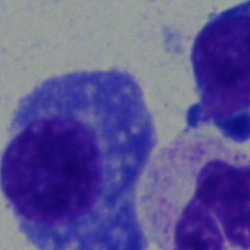Impression — plasmacyte.